Bone marrow aspirate smear.
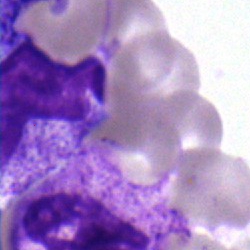

This is a metamyelocyte.